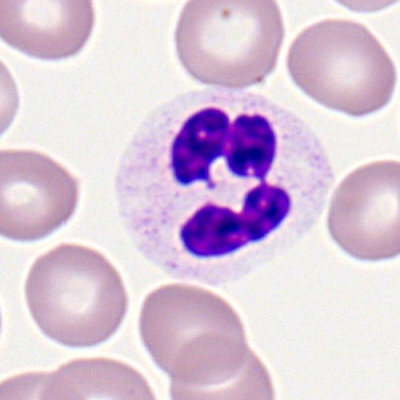
Specimen: peripheral blood smear.
Cell type: polymorphonuclear neutrophil.
Lineage: myeloid.